Bone marrow aspirate smear.
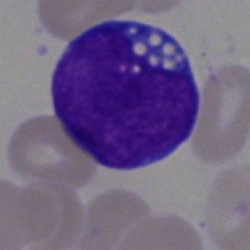
Showing a blast.